Bone marrow aspirate smear
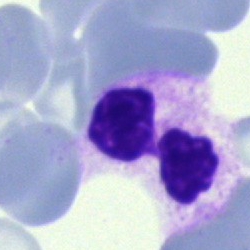
Specimen: bone marrow aspirate smear.
Cell: polymorphonuclear neutrophil.